Bone marrow aspirate smear.
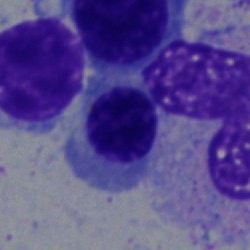Morphology — erythroblast.